Bone marrow aspirate smear:
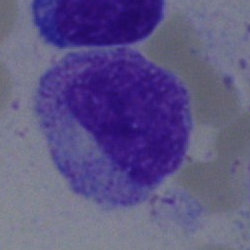Morphological class = metamyelocyte.